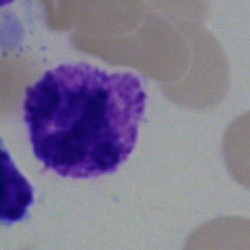

Q: Which cell type is shown here?
A: Basophilic granulocyte.